Bone marrow smear; Pappenheim-stained — 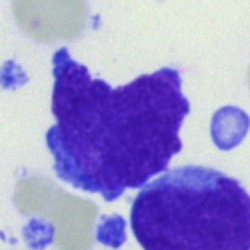

Morphology → blast cell.